Bone marrow smear:
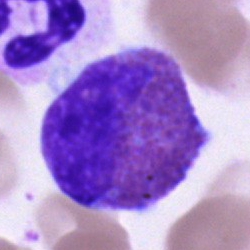The cell shown is an eosinophil.